Field centered on one cell · bone marrow smear
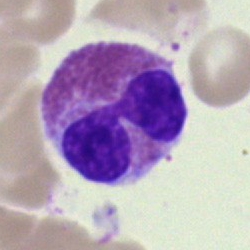Cell at the center identified as an eosinophil.